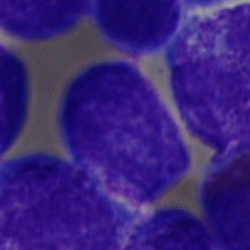Cell at the center identified as a blast.